Bone marrow aspirate smear: 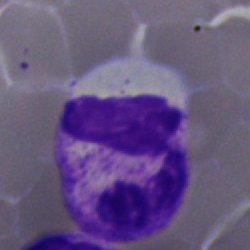
The cell shown is a segmented neutrophil.